Bone marrow aspirate smear; MGG-stained; 250×250.
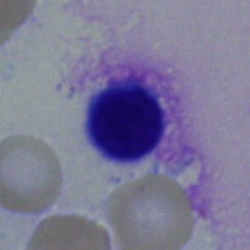
Lymphocyte.